Peripheral blood film: 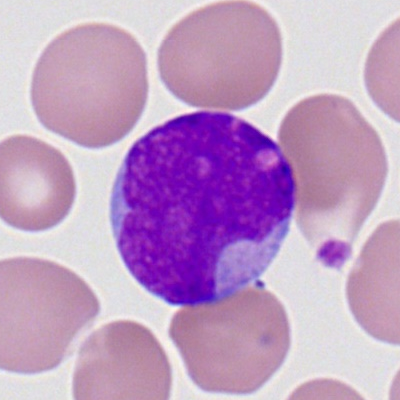

Myeloblast.